Bone marrow aspirate smear; 250×250 — 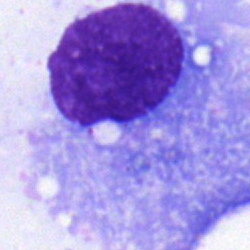 Cell: plasma cell.